40× objective, oil immersion; bone marrow aspirate smear: 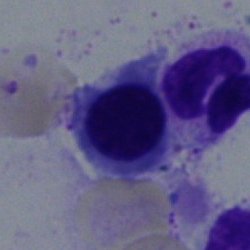Nucleated red cell.